Brightfield microscopy, 40× oil immersion; bone marrow smear:
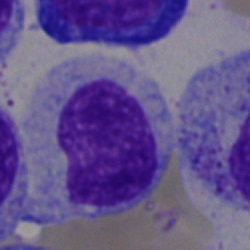

Cell at the center identified as a metamyelocyte.